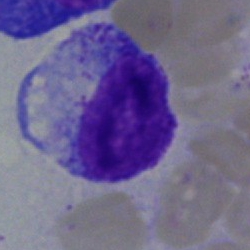Specimen: bone marrow smear.
Classification: promyelocyte.
Lineage: myeloid.